Bone marrow smear. MGG-stained. Cell of interest centered in the field:
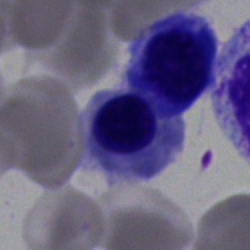

Morphological class — normoblast.